Brightfield, 40× oil-immersion objective; MGG-stained; bone marrow aspirate smear:
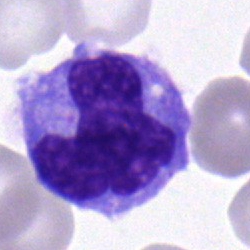
Monocyte.